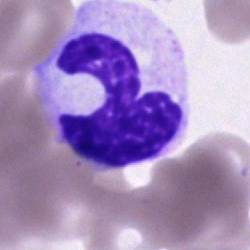

Morphology consistent with a segmented neutrophil.